Bone marrow smear — 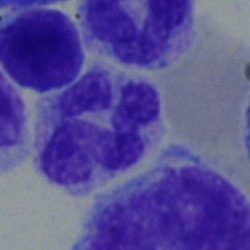 Q: What is the morphological classification of this cell?
A: Segmented neutrophil.